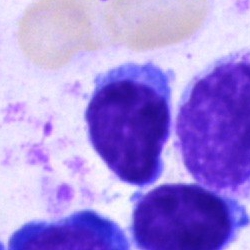Bone marrow aspirate smear, cell at the center — lymphocyte.